Bone marrow smear.
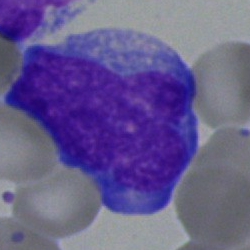 Impression → blast.